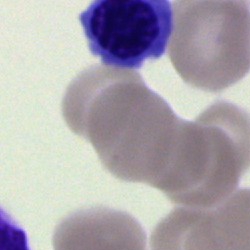

Specimen: bone marrow smear.
Morphological class: normoblast.